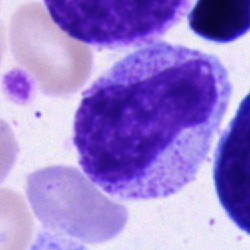
Single-cell crop from a bone marrow smear: promyelocyte.